MGG-stained. Bone marrow aspirate smear:
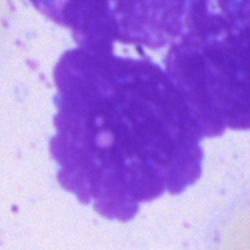 The classification is artefact.